Bone marrow aspirate smear — 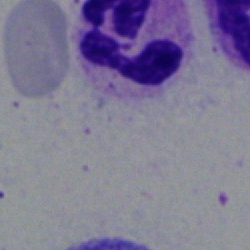This is a neutrophil (segmented).